Bone marrow smear: 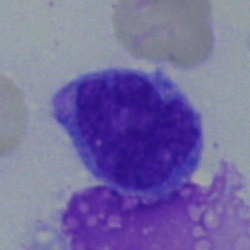 Q: Which cell type is shown here?
A: It is a blast.